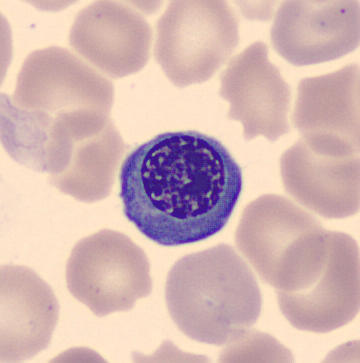

Morphological class = erythroblast. May Grünwald-Giemsa stain; peripheral blood film; automated cell imaging (CellaVision DM96).